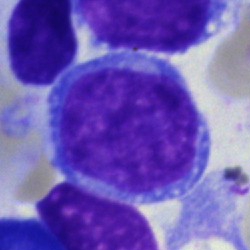 Specimen: bone marrow smear.
Cell type: blast cell.